40× oil immersion · bone marrow aspirate smear · May-Grünwald-Giemsa stain: 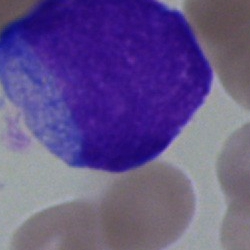 Specimen: bone marrow aspirate smear.
Morphological class: blast.